Bone marrow smear
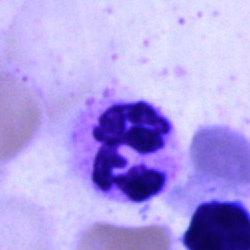The cell is neutrophil (segmented).